Bone marrow smear; 40× oil immersion; Pappenheim-stained — 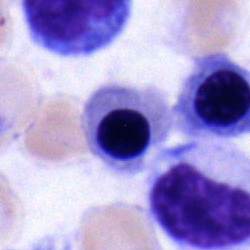 Morphology → normoblast.